Bone marrow smear · 250×250 px — 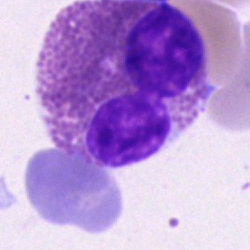
Eosinophil.